May-Grünwald-Giemsa stain. Bone marrow aspirate smear. 250 by 250 pixels:
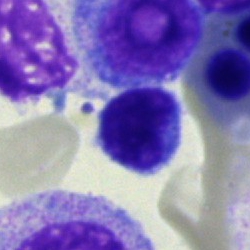

The cell shown is a lymphocyte.